Image size 250×250. Bone marrow aspirate smear.
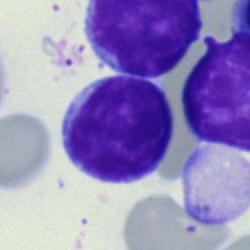 Morphological class: lymphocyte.